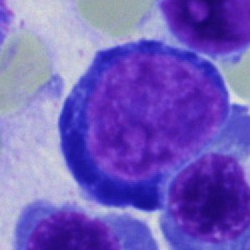 Morphological class = pronormoblast.